Bone marrow aspirate smear. Field centered on one cell.
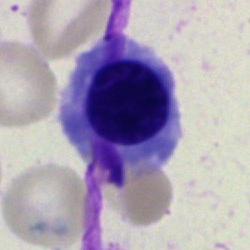Morphology consistent with a normoblast.